Bone marrow aspirate smear — 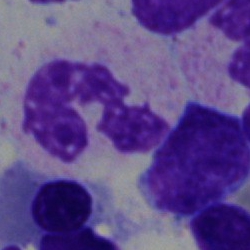Q: What type of cell is this?
A: A neutrophil (segmented).